Bone marrow smear · brightfield microscopy, 40× oil immersion
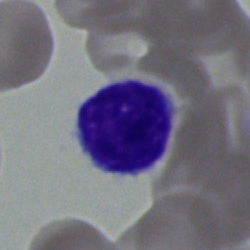
Lymphocyte.